Brightfield, 40× oil-immersion objective · bone marrow smear · cropped around one cell:
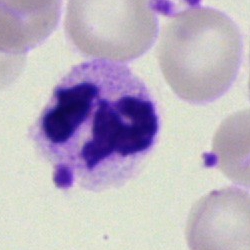 Morphological class — polymorphonuclear neutrophil.